Bone marrow smear: 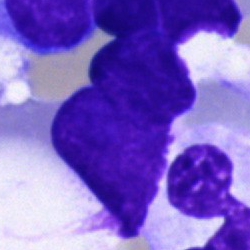
Showing an artefact.